Bone marrow aspirate smear · Pappenheim-stained.
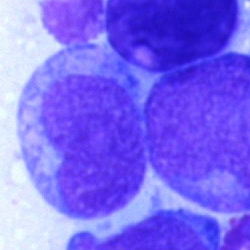A blast cell.